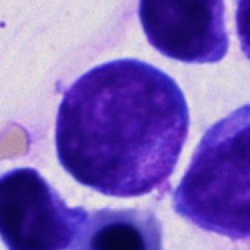

Morphology — blast.